Bone marrow aspirate smear
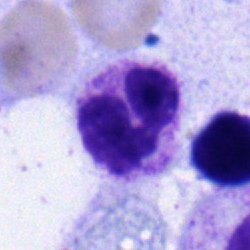

Cell: neutrophil (segmented).